Bone marrow smear · cell of interest centered in the field · 40× oil immersion
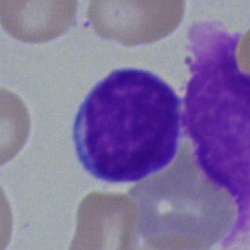Cell at the center identified as a lymphocyte.